Bone marrow smear.
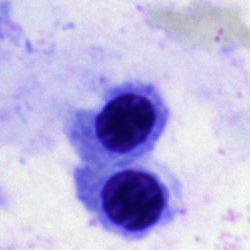

Erythroblast.